Bone marrow aspirate smear: 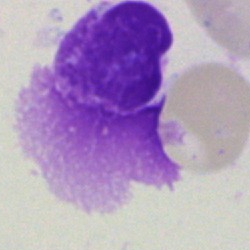 Cell type: artefact.